Cell of interest centered in the field. Romanowsky stain. Peripheral blood smear
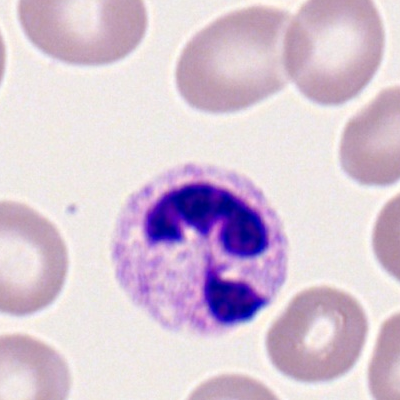

Specimen: peripheral blood smear.
Morphological class: neutrophil (segmented).